Bone marrow smear. 250×250: 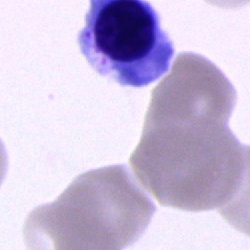 Morphological class — erythroblast.